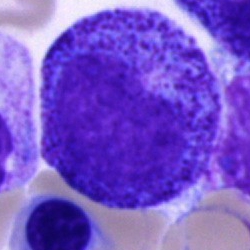
Classification: promyelocyte.